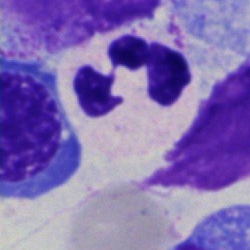Bone marrow smear showing a polymorphonuclear neutrophil.